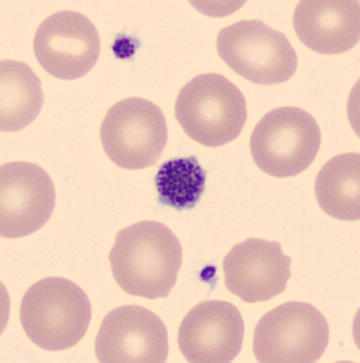Specimen: peripheral blood film.
Morphological class: platelet (thrombocyte).